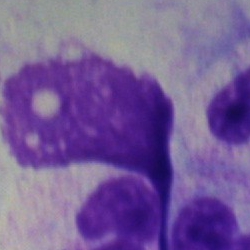{"cell_type": "artifact"}